Bone marrow smear. Brightfield, 40× oil-immersion objective:
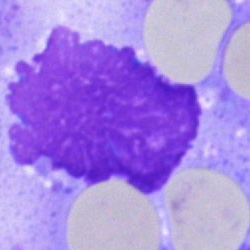Cell at the center identified as an artifact.